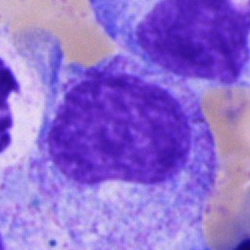 Bone marrow aspirate smear, cell at the center — promyelocyte.